Bone marrow smear: 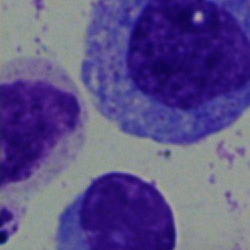Morphology consistent with a progranulocyte.